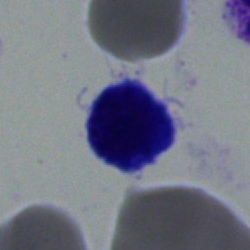 Q: What is shown here?
A: This is a lymphocyte.